Bone marrow aspirate smear; 250×250; Pappenheim-stained:
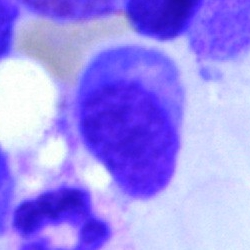 The cell shown is a lymphocyte.